Bone marrow aspirate smear.
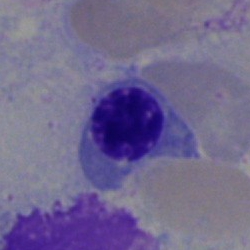

Cell: erythroblast.